Bone marrow smear
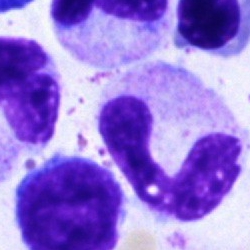
Impression — segmented neutrophil.